Bone marrow smear; 250×250 px; single-cell crop:
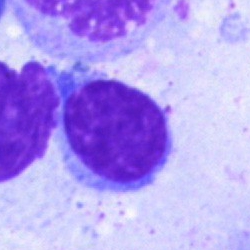{"cell_type": "lymphocyte"}